Cropped around one cell; bone marrow aspirate smear:
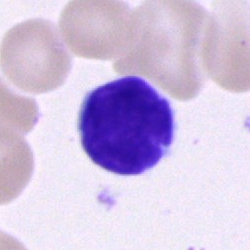

The cell shown is a lymphocyte.